Peripheral blood smear — 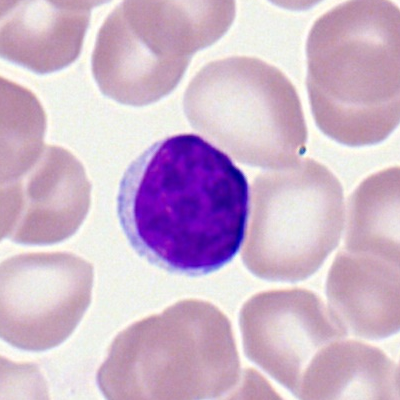
Specimen: peripheral blood film.
Morphological class: typical lymphocyte.
Lineage: lymphoid.